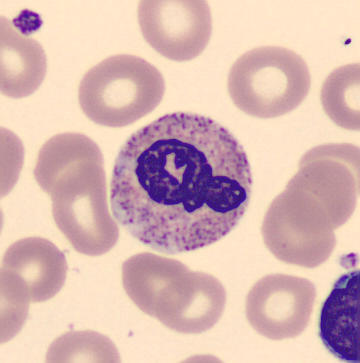

Cell = stab cell. Peripheral blood smear.